Cell of interest centered in the field · Pappenheim-stained · bone marrow aspirate smear:
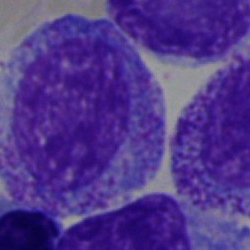
Classification — myelocyte.